100× objective, oil immersion · peripheral blood film: 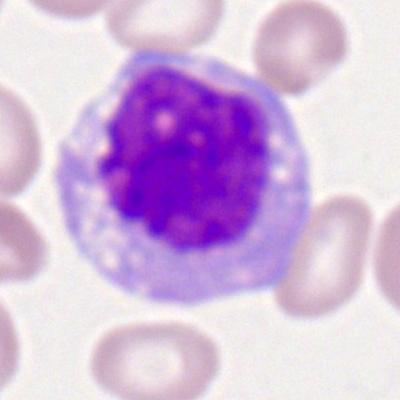
Impression — monocyte.